Bone marrow aspirate smear
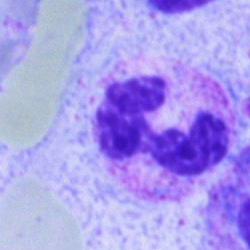

A polymorphonuclear neutrophil.